Bone marrow aspirate smear: 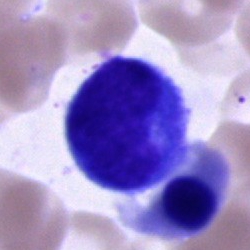Morphological class — unidentifiable cell.